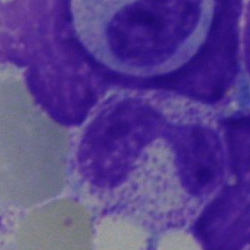
Classification: neutrophil (segmented).